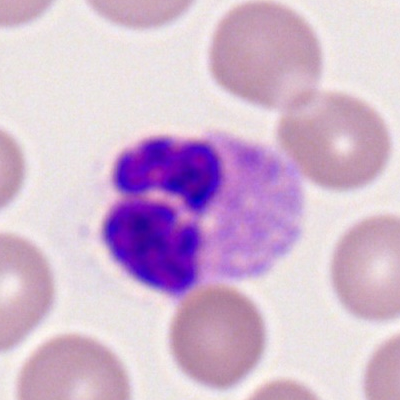 {"cell_type": "polymorphonuclear neutrophil"}